Bone marrow aspirate smear — 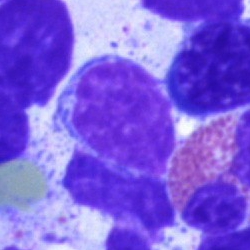 Showing a lymphocyte.